Bone marrow aspirate smear. Single-cell crop. Image size 250×250.
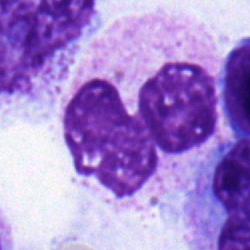

Showing a polymorphonuclear neutrophil.